Bone marrow smear. 250×250: 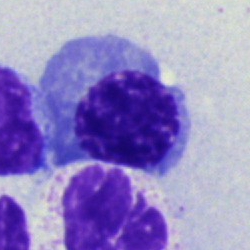This is a nucleated red blood cell.